Pappenheim-stained · bone marrow smear · image size 250×250
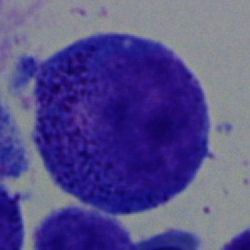Progranulocyte.